250×250 px. Bone marrow aspirate smear
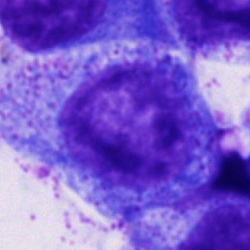

{"cell_type": "progranulocyte"}